Bone marrow aspirate smear; May-Grünwald-Giemsa/Pappenheim stain — 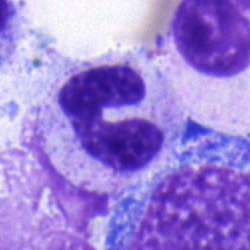Specimen: bone marrow smear.
Morphological class: neutrophil (band).
Lineage: myeloid.